Bone marrow aspirate smear · field centered on one cell.
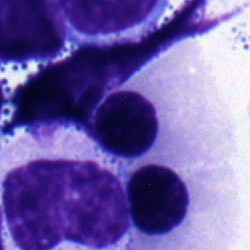Morphology → normoblast.